Romanowsky-type stain; peripheral blood film:
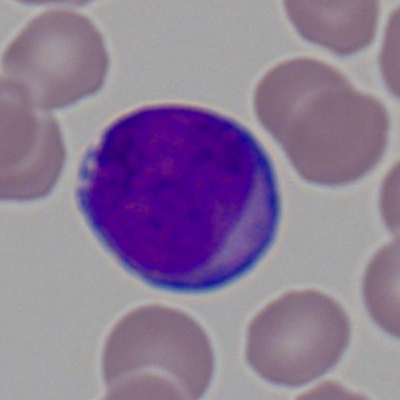

This is a myeloblast.